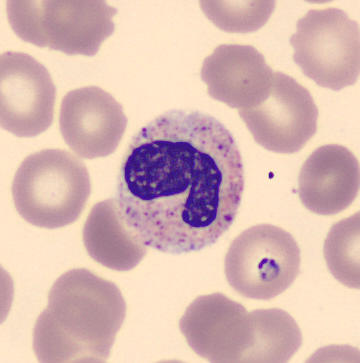
The cell shown is a neutrophil (band). Peripheral blood smear.